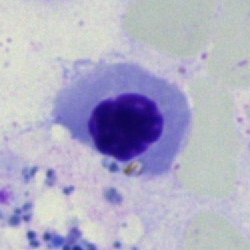
Q: What cell is this?
A: Erythroblast.